Peripheral blood film
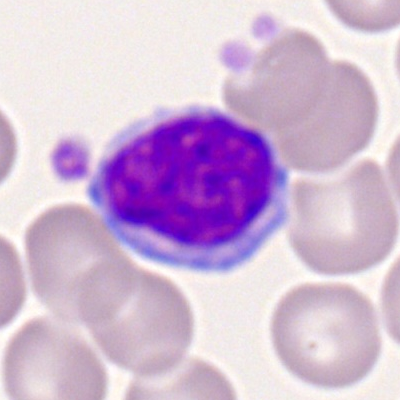
Impression — lymphocyte.